Cell of interest centered in the field. Bone marrow aspirate smear. Brightfield, 40× oil-immersion objective
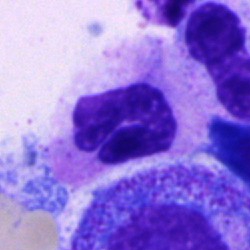
Morphology consistent with a neutrophil (band).